Bone marrow aspirate smear · cropped around one cell — 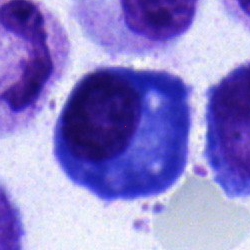

Classification: plasma cell.